Bone marrow aspirate smear.
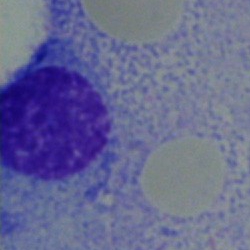
Specimen: bone marrow aspirate smear.
Morphological class: plasma cell.
Lineage: lymphoid.